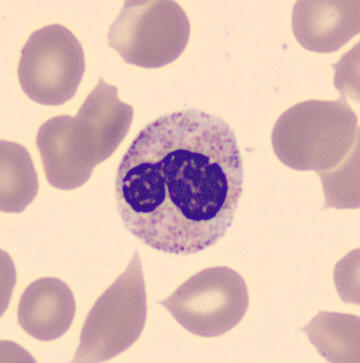

Identified as a polymorphonuclear neutrophil.

Peripheral blood film. Automated cell imaging (CellaVision DM96).